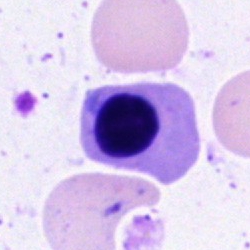 Cell = nucleated red cell.